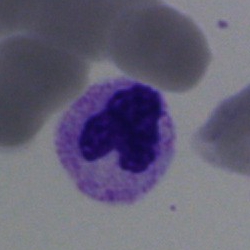 The cell shown is a polymorphonuclear neutrophil.